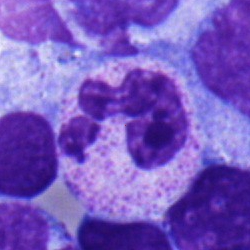
Bone marrow smear showing a segmented neutrophil.